Bone marrow smear; single-cell crop
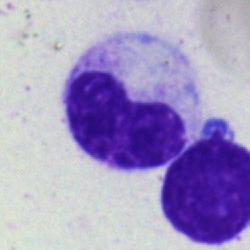The cell is metamyelocyte.